Bone marrow smear; field centered on one cell: 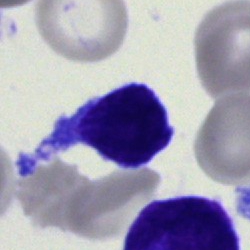

Morphology consistent with a blast.